40× objective, oil immersion · bone marrow smear: 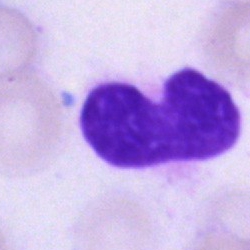Specimen: bone marrow aspirate smear.
Classification: artifact.